Bone marrow aspirate smear:
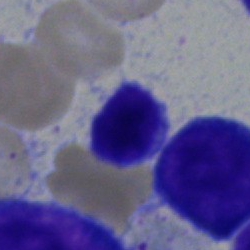 Specimen: bone marrow aspirate smear.
Classification: lymphocyte.
Lineage: lymphoid.